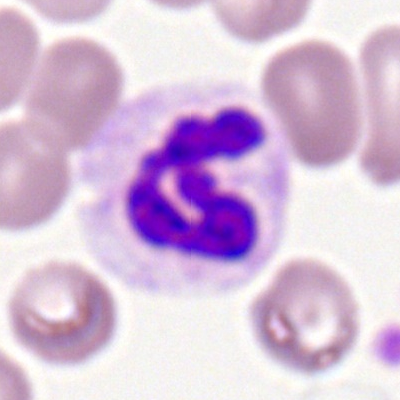
Cell type — segmented neutrophil.